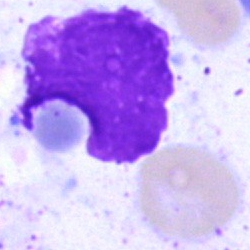 Classification: artifact.